Bone marrow smear
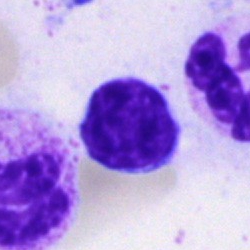

Q: What is shown here?
A: Lymphocyte.